Bone marrow smear — 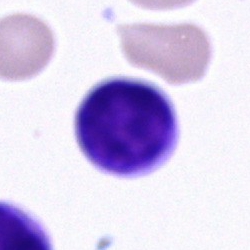

Morphological class: lymphocyte.